MGG-stained · bone marrow smear
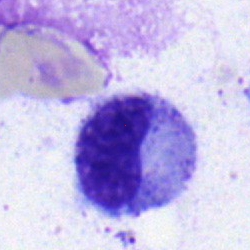Impression — metamyelocyte.